Bone marrow aspirate smear · cropped around one cell · 40× oil immersion
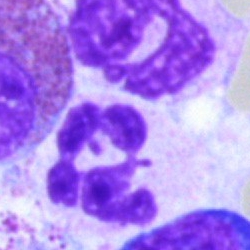
Cell type: neutrophil (segmented).